250 by 250 pixels; bone marrow smear; brightfield microscopy, 40× oil immersion
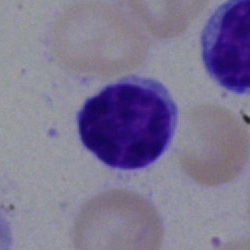

Morphology consistent with a lymphocyte.